Bone marrow smear.
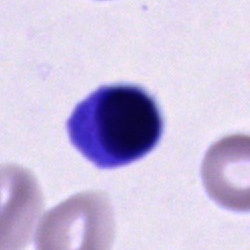

Morphology — unidentifiable cell.